Bone marrow smear; field centered on one cell:
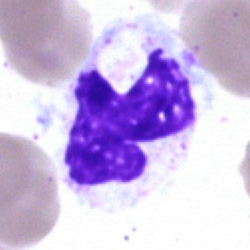 Cell type: polymorphonuclear neutrophil.